Bone marrow smear · MGG-stained · brightfield, 40× oil-immersion objective.
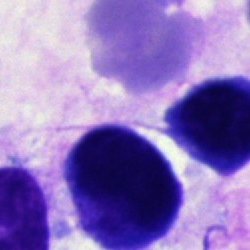

Cell type = artefact.